Bone marrow smear — 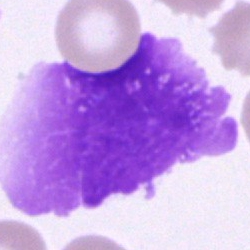
Artefact.